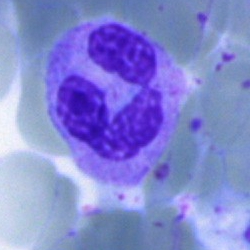 The cell is neutrophil (segmented).